Image size 250×250; brightfield microscopy, 40× oil immersion; bone marrow aspirate smear.
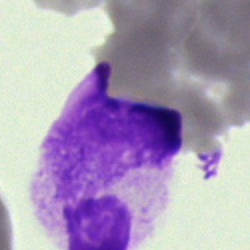
{"cell_type": "artifact"}